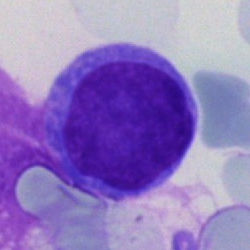 Specimen: bone marrow smear.
Cell: blast.